Bone marrow smear. 250×250 px. 40× objective, oil immersion:
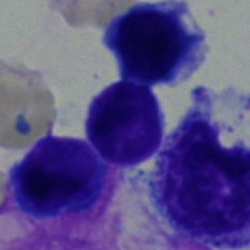

The cell shown is a lymphocyte.